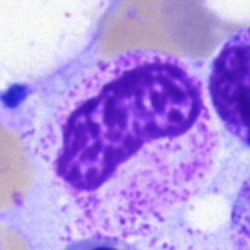 Single-cell crop from a bone marrow smear: band neutrophil.